Bone marrow aspirate smear:
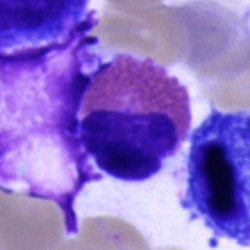 An eosinophilic granulocyte.